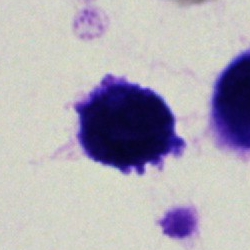 Showing an artefact.